250×250; bone marrow aspirate smear: 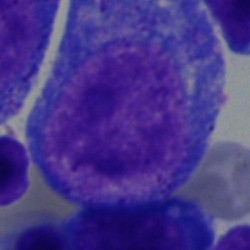 Morphological class = promyelocyte.